Bone marrow aspirate smear. Single-cell crop. MGG-stained — 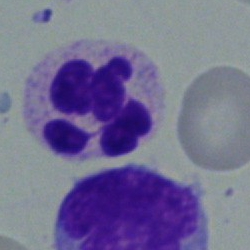
Q: Which cell type is shown here?
A: A neutrophil (segmented).